Bone marrow aspirate smear; 40× objective, oil immersion
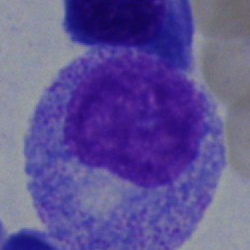
This is a promyelocyte.